Brightfield, 40× oil-immersion objective · 250 by 250 pixels · bone marrow aspirate smear
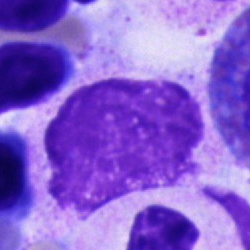

Cell: unidentifiable cell.